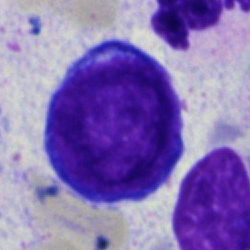
A pronormoblast on a bone marrow smear.